Bone marrow smear: 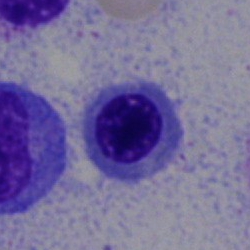 This is a normoblast.